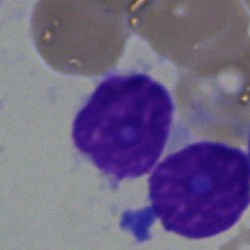 Morphology — artefact.